Bone marrow smear:
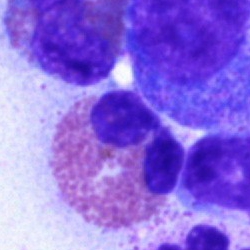 Morphology consistent with an eosinophilic granulocyte.